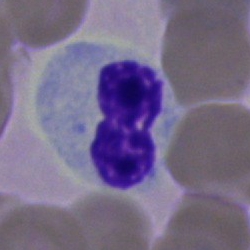Q: Which cell type is shown here?
A: Neutrophil (band).